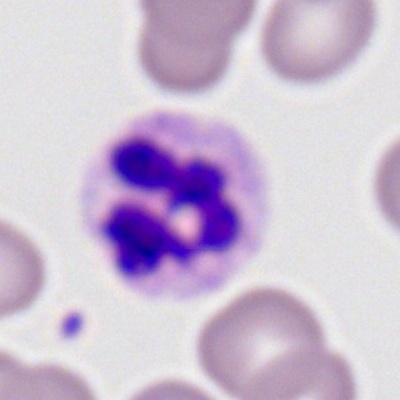
Morphology consistent with a polymorphonuclear neutrophil.